250×250. Bone marrow smear — 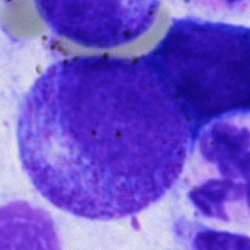
Morphology consistent with a progranulocyte.